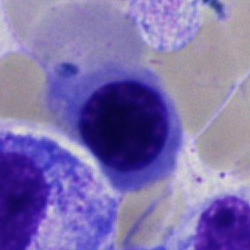

Single-cell crop from a bone marrow smear: normoblast.